Bone marrow aspirate smear:
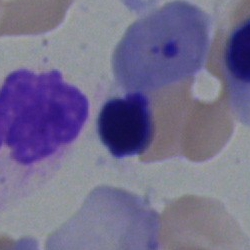 Q: What is the morphological classification of this cell?
A: This is a normoblast.